Brightfield, 40× oil-immersion objective · bone marrow smear — 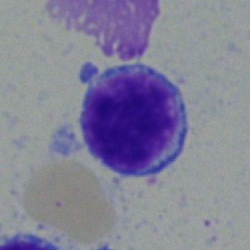 Q: Which cell type is shown here?
A: This is a lymphocyte.